Bone marrow aspirate smear — 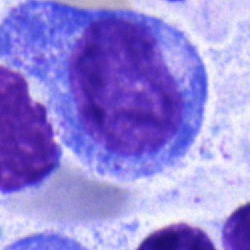Impression → promyelocyte.